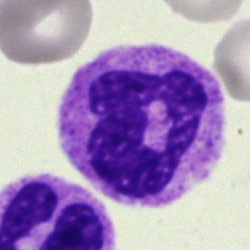

Bone marrow aspirate smear, cell at the center — polymorphonuclear neutrophil.